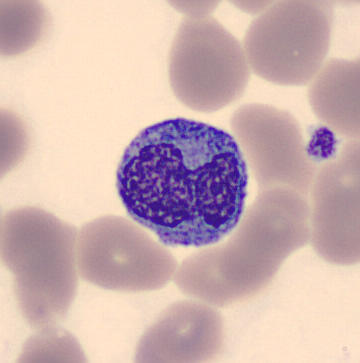
Cell type: monocyte. Preparation: Field centered on one cell; peripheral blood film.